Bone marrow smear · image size 250×250:
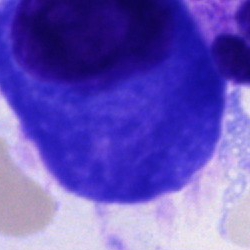
Specimen: bone marrow smear.
Cell type: plasmacyte.